Bone marrow aspirate smear; 250 by 250 pixels; 40× objective, oil immersion:
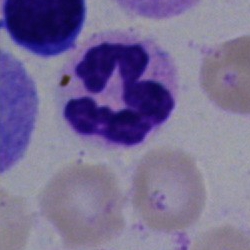
Cell = polymorphonuclear neutrophil.